Bone marrow smear: 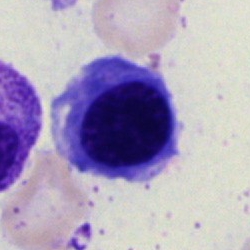A nucleated red cell.